40× oil immersion; bone marrow aspirate smear; cropped around one cell:
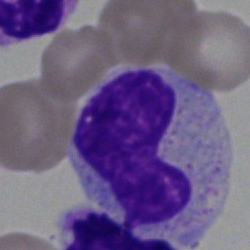

Metamyelocyte.